Bone marrow aspirate smear: 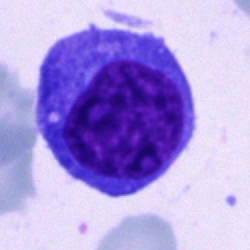
A blast.